Bone marrow aspirate smear. 250 by 250 pixels: 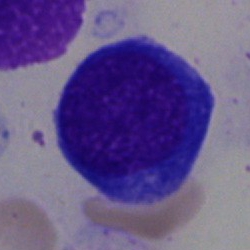This is a nucleated red blood cell.